Bone marrow aspirate smear:
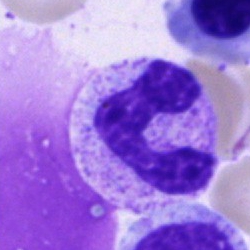

Morphology — stab cell.